Bone marrow aspirate smear · May-Grünwald-Giemsa stain.
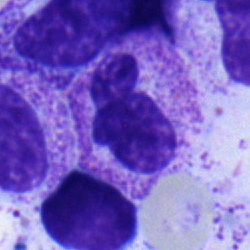
Classification: stab cell.